Peripheral blood smear; 400 by 400 pixels; brightfield, 100× oil-immersion objective.
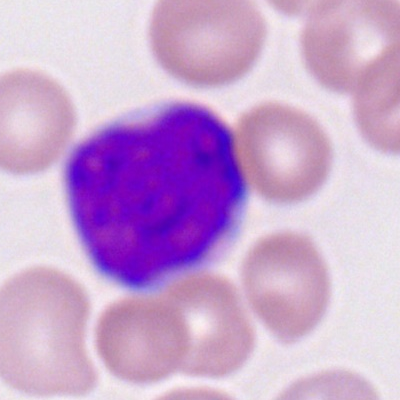
{"cell_type": "myeloid blast", "lineage": "myeloid"}